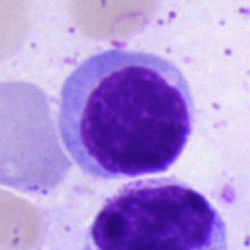

The cell shown is a normoblast.